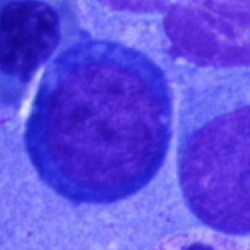

Classification: normoblast.